Bone marrow aspirate smear:
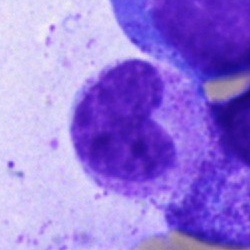
Q: What type of cell is this?
A: This is a metamyelocyte.